Bone marrow aspirate smear
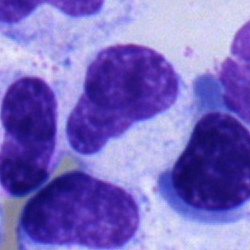Morphology consistent with a stab cell.